Single-cell crop; bone marrow smear; 250 by 250 pixels:
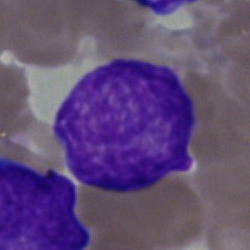

Q: What type of cell is this?
A: Blast.